Bone marrow aspirate smear; single-cell crop — 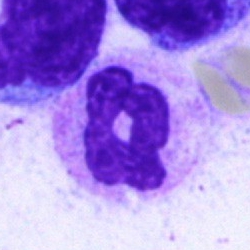

Impression → segmented neutrophil.